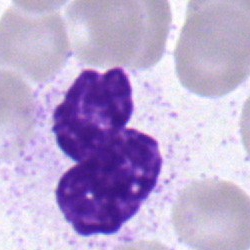

A neutrophil (segmented).